Peripheral blood smear — 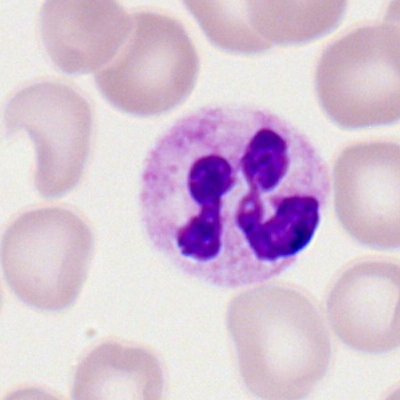

Cell: polymorphonuclear neutrophil.